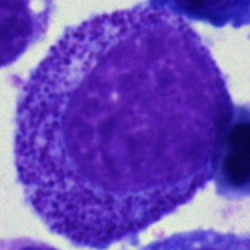

Cell at the center identified as a promyelocyte.